Peripheral blood film.
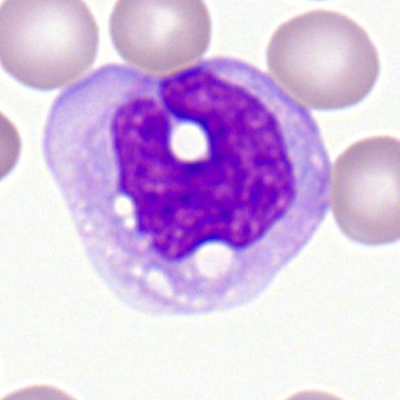
Classification: monocyte.